Bone marrow aspirate smear — 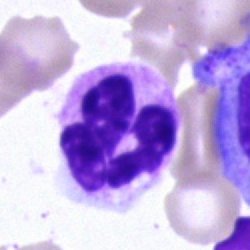
Specimen: bone marrow aspirate smear.
Cell type: segmented neutrophil.
Lineage: myeloid.